Bone marrow aspirate smear. May-Grünwald-Giemsa/Pappenheim stain. Cropped around one cell: 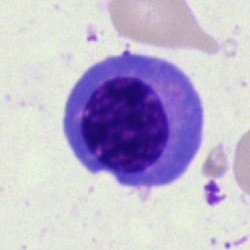

Specimen: bone marrow smear.
Cell: normoblast.
Lineage: erythroid.